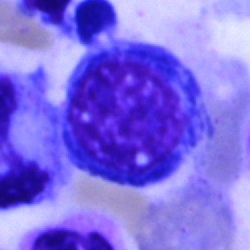 The cell is normoblast.